Image size 250×250. Bone marrow smear: 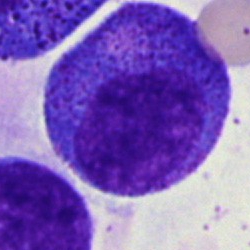Specimen: bone marrow aspirate smear.
Cell type: promyelocyte.
Lineage: myeloid.